Single-cell crop. Bone marrow aspirate smear. Brightfield microscopy, 40× oil immersion.
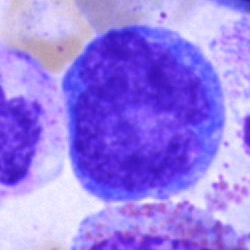
Classification — monocyte.